250 by 250 pixels; bone marrow aspirate smear; 40× oil immersion
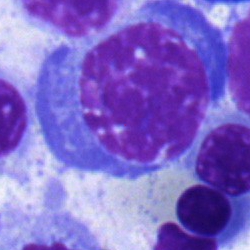

Cell type — nucleated red cell.